Peripheral blood smear — 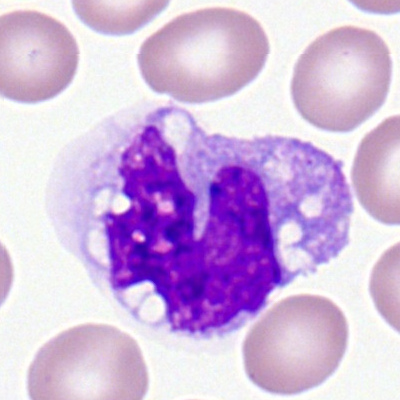
A monocyte.